Brightfield, 40× oil-immersion objective; bone marrow smear; image size 250×250 — 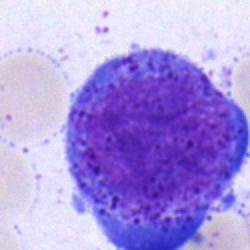The cell shown is a promyelocyte.